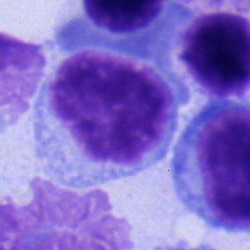Cell type — lymphocyte.